Bone marrow smear; field centered on one cell — 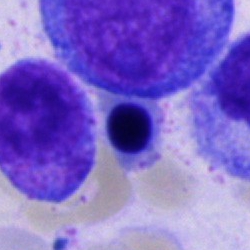
{"cell_type": "erythroblast"}